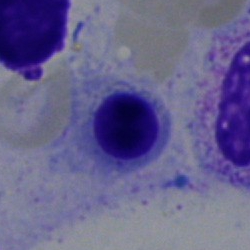 Showing a normoblast.